Bone marrow smear:
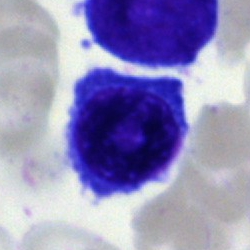

Specimen: bone marrow smear.
Morphological class: normoblast.
Lineage: erythroid.